May-Grünwald-Giemsa stain · brightfield, 40× oil-immersion objective · bone marrow aspirate smear
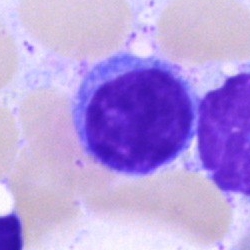 Cell type = lymphocyte.